Bone marrow aspirate smear; brightfield, 40× oil-immersion objective.
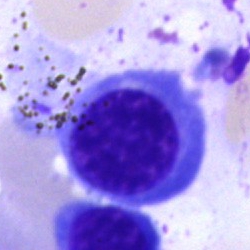
The cell shown is a normoblast.